Single-cell crop · bone marrow smear: 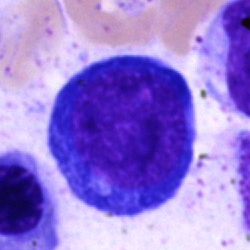

Cell at the center identified as a pronormoblast.